Bone marrow aspirate smear. 40× objective, oil immersion — 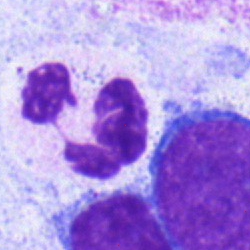

Morphology → segmented neutrophil.